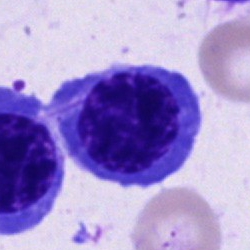 A nucleated red blood cell.